250×250. Bone marrow smear. Brightfield microscopy, 40× oil immersion
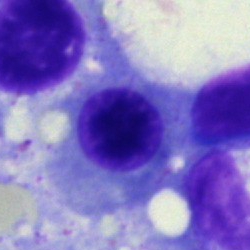 Impression — normoblast.